Bone marrow smear
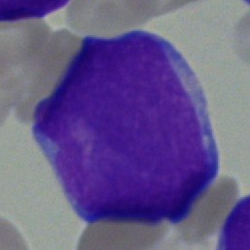

Morphology — blast cell.